Bone marrow smear · 250×250 px · brightfield microscopy, 40× oil immersion — 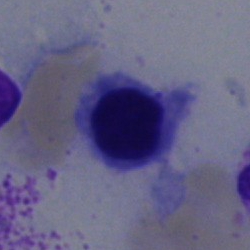

Q: What cell is this?
A: Nucleated red cell.